Bone marrow smear. Brightfield, 40× oil-immersion objective
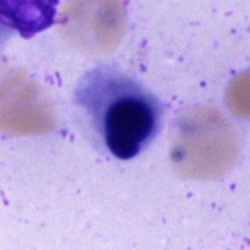Q: What cell is this?
A: Nucleated red cell.